Bone marrow aspirate smear — 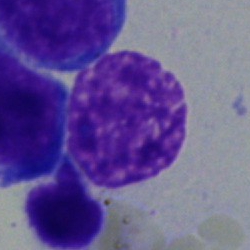 An artefact.